Brightfield, 40× oil-immersion objective · bone marrow smear — 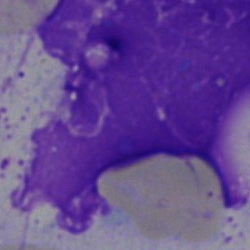 Cell at the center identified as an artifact.